Bone marrow aspirate smear; 40× oil immersion; 250×250 px
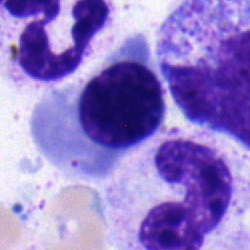

The cell is erythroblast.